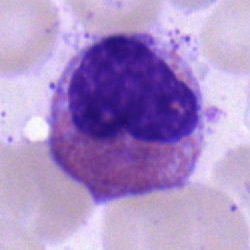
Q: Which cell type is shown here?
A: Eosinophilic granulocyte.